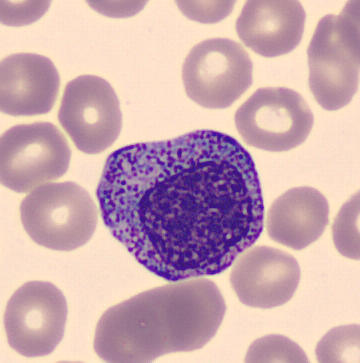 Classification — promyelocyte.